May-Grünwald-Giemsa stain. Bone marrow smear. Field centered on one cell
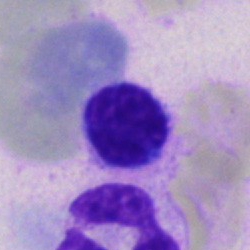
Lymphocyte.